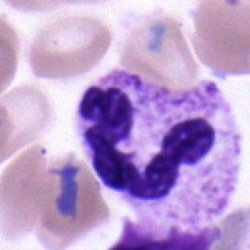 Q: What cell is this?
A: It is a neutrophil (segmented).